May-Grünwald-Giemsa/Pappenheim stain. Bone marrow smear. Brightfield microscopy, 40× oil immersion.
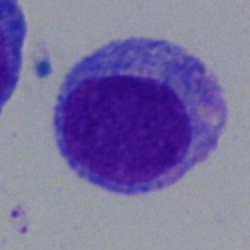

Morphology → blast cell.